Bone marrow smear
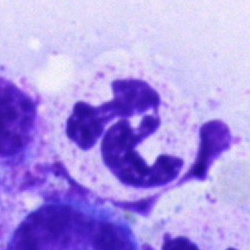Showing a polymorphonuclear neutrophil.